Bone marrow aspirate smear:
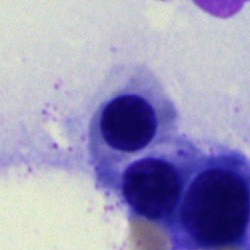
The classification is normoblast.